Bone marrow aspirate smear — 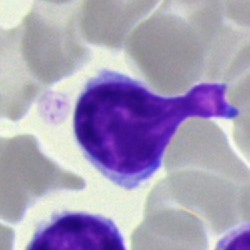

The cell shown is a lymphocyte.